Bone marrow aspirate smear:
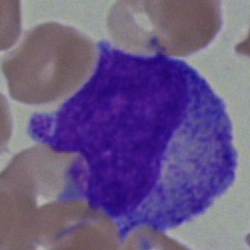 Classification = myelocyte.